Bone marrow smear: 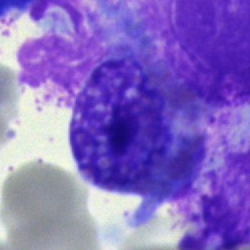Specimen: bone marrow aspirate smear.
Classification: artifact.